Bone marrow smear:
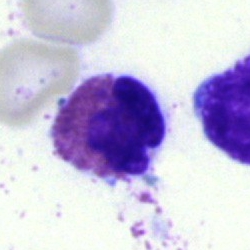

Morphological class: eosinophilic granulocyte.